Bone marrow smear; brightfield microscopy, 40× oil immersion
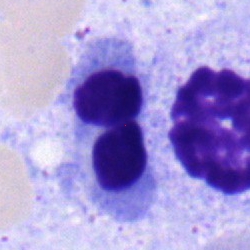

The cell shown is a normoblast.